Bone marrow smear; MGG-stained.
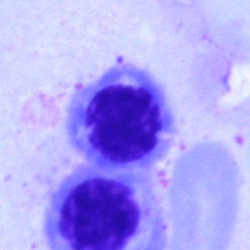
Q: What cell is this?
A: It is a nucleated red blood cell.